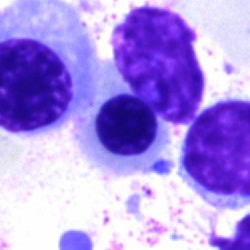Morphology → normoblast.